250×250 px. Bone marrow aspirate smear: 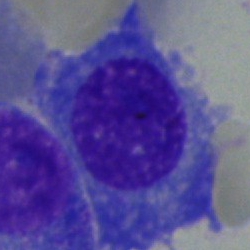Q: What type of cell is this?
A: This is a plasmacyte.